Bone marrow smear:
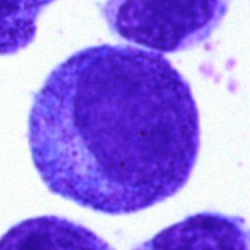
Q: Which cell type is shown here?
A: This is a myelocyte.